Brightfield, 40× oil-immersion objective. Bone marrow smear — 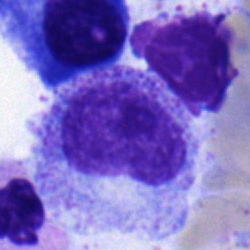
The cell is metamyelocyte.